Single-cell crop. 250 by 250 pixels. Bone marrow smear:
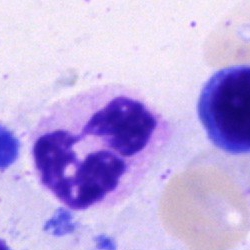

Neutrophil (segmented).